Pappenheim-stained; 250×250; bone marrow smear.
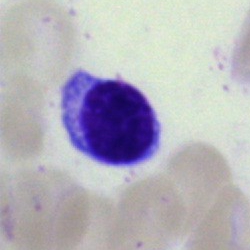
A lymphocyte.